250×250 px; field centered on one cell; bone marrow smear.
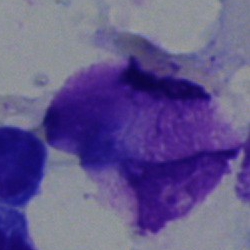

Showing an artifact.